40× oil immersion · bone marrow smear
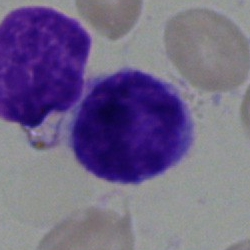 Lymphocyte.